40× objective, oil immersion. Bone marrow aspirate smear: 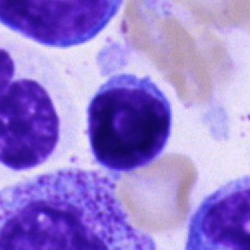 Specimen: bone marrow smear.
Morphological class: lymphocyte.